Bone marrow smear · 250×250 px — 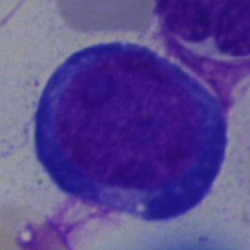
A proerythroblast.